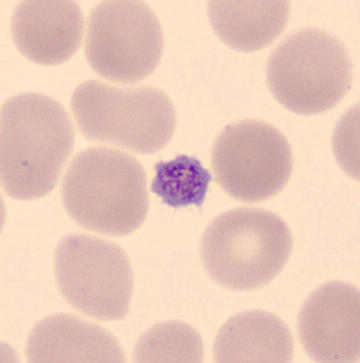 Identified as a platelet. Acquisition: Peripheral blood film · CellaVision DM96.